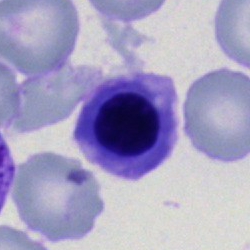{"cell_type": "nucleated red cell"}